Peripheral blood film. 100× oil immersion, 14.14 px/µm
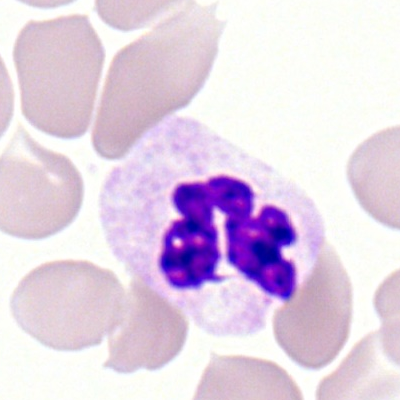

Specimen: peripheral blood film.
Cell type: neutrophil (segmented).